May-Grünwald-Giemsa/Pappenheim stain; bone marrow aspirate smear: 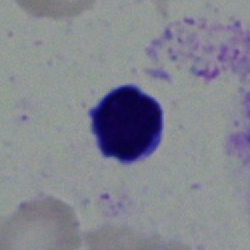
Cell at the center identified as a lymphocyte.